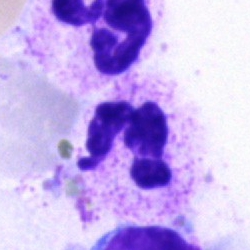 Cell at the center identified as a segmented neutrophil.